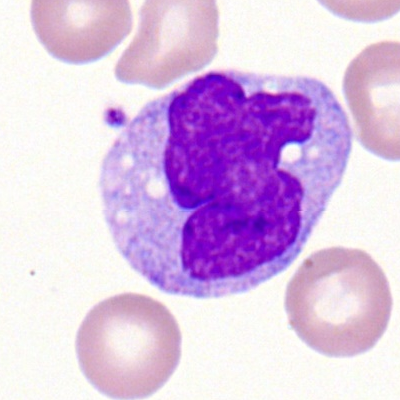Impression → monocyte.